250×250. Bone marrow smear.
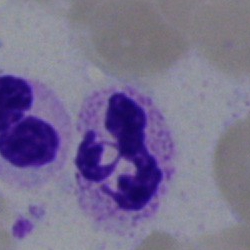
Morphology consistent with a segmented neutrophil.